Peripheral blood smear · automated cell imaging (CellaVision DM96) — 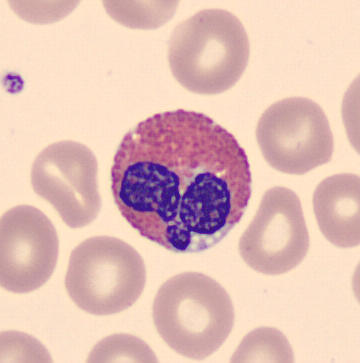

Specimen: peripheral blood film.
Morphological class: eosinophilic granulocyte.
Lineage: myeloid.